Bone marrow aspirate smear:
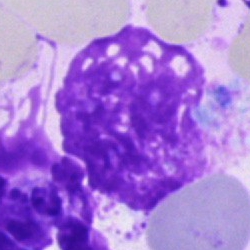Impression — artifact.